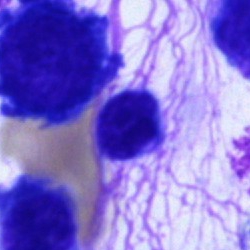

Cell: artifact.